Peripheral blood smear
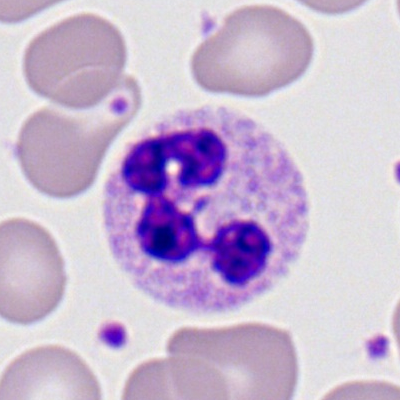

The cell is segmented neutrophil.